Pappenheim-stained · single-cell crop · bone marrow smear: 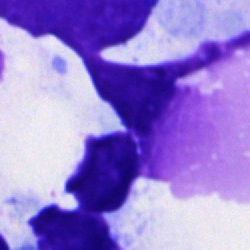 Q: What is shown here?
A: Artefact.